Bone marrow aspirate smear.
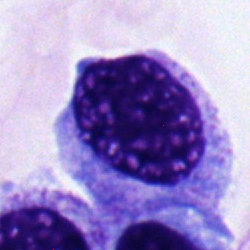 Morphology consistent with a myelocyte.